Bone marrow smear.
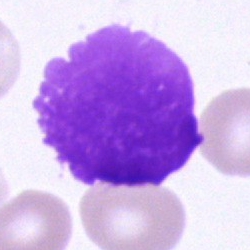
Morphology consistent with an artifact.